Bone marrow smear · 250×250.
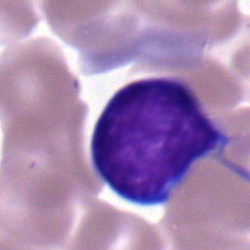
The cell is lymphocyte.